Bone marrow aspirate smear:
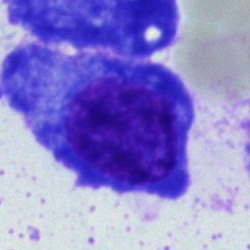Specimen: bone marrow aspirate smear.
Classification: plasma cell.
Lineage: lymphoid.